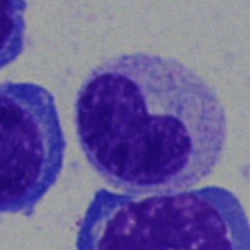{"cell_type": "stab cell", "lineage": "myeloid"}